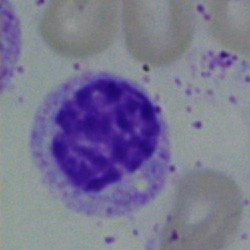
This is a myelocyte.